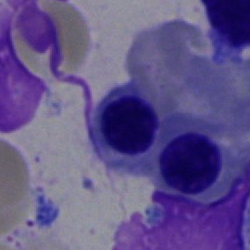
Q: Which cell type is shown here?
A: It is a nucleated red cell.